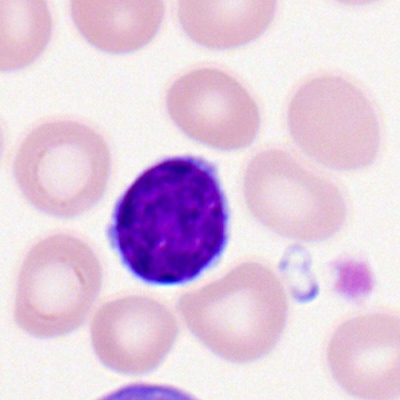The classification is typical lymphocyte.